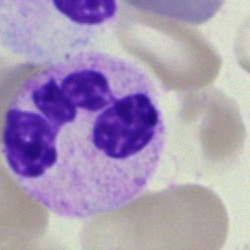

Specimen: bone marrow aspirate smear.
Cell: segmented neutrophil.
Lineage: myeloid.